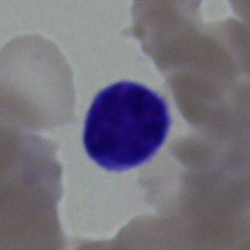
The morphological class is lymphocyte.